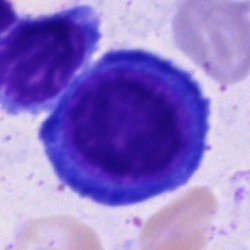

Showing a proerythroblast.